Bone marrow smear:
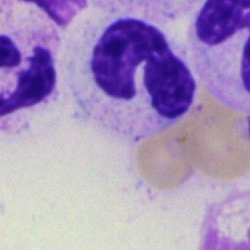
Cell at the center identified as a segmented neutrophil.